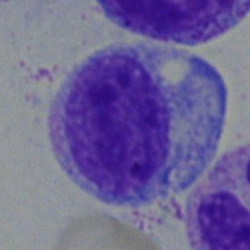Showing a myelocyte.